Bone marrow smear.
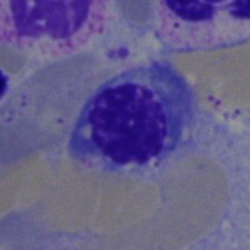 Q: Which cell type is shown here?
A: This is an erythroblast.